Peripheral blood smear. 400×400 px. 100× objective, oil immersion: 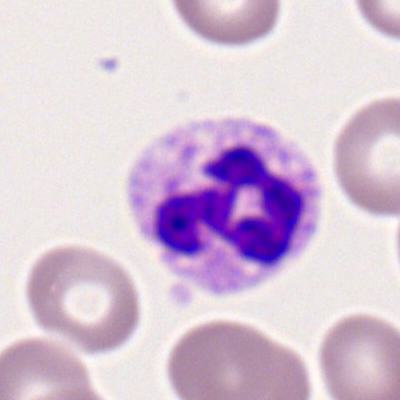 Morphology consistent with a neutrophil (segmented).